May-Grünwald-Giemsa/Pappenheim stain; bone marrow smear — 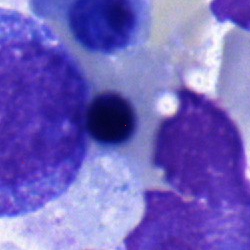
The cell shown is a normoblast.